Bone marrow aspirate smear.
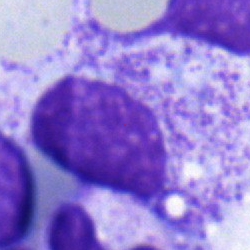Cell at the center identified as a myelocyte.